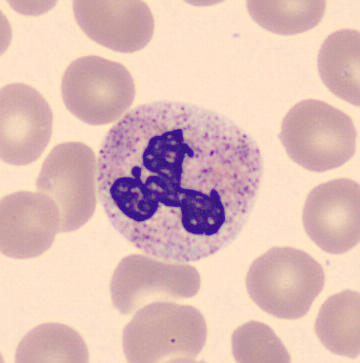

Identified as a neutrophil (segmented).